Bone marrow smear:
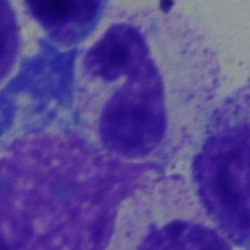

Showing a band-form neutrophil.